Bone marrow aspirate smear.
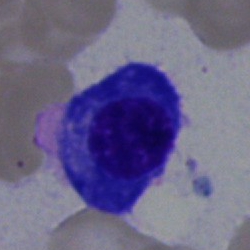

Specimen: bone marrow smear.
Morphological class: plasma cell.
Lineage: lymphoid.